Bone marrow smear:
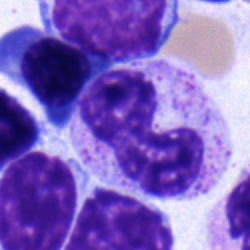 Specimen: bone marrow smear.
Classification: band neutrophil.
Lineage: myeloid.